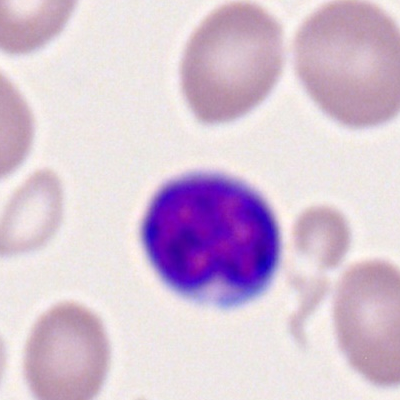

A lymphocyte on a peripheral blood smear.